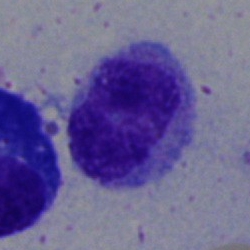
Q: What is the morphological classification of this cell?
A: A metamyelocyte.